Bone marrow aspirate smear — 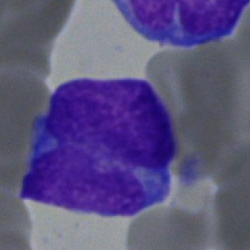

A blast cell.